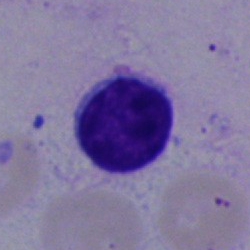
Q: What type of cell is this?
A: A lymphocyte.